Bone marrow aspirate smear: 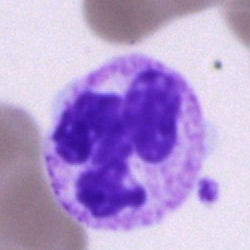

{"cell_type": "polymorphonuclear neutrophil", "lineage": "myeloid"}